Bone marrow aspirate smear · 250 by 250 pixels:
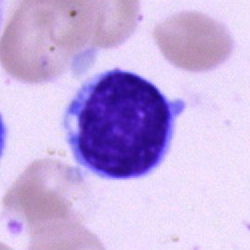Impression — lymphocyte.